Bone marrow smear — 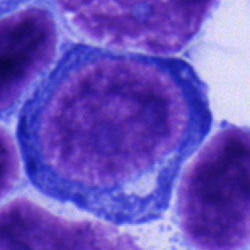

The morphological class is pronormoblast.